Peripheral blood film
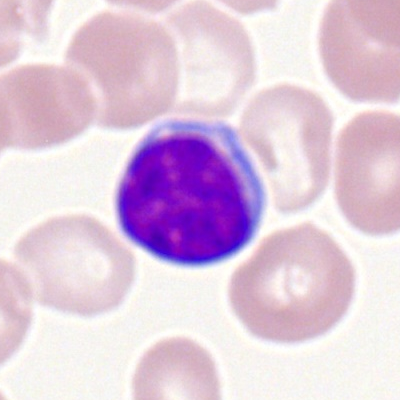
Q: What type of cell is this?
A: This is a lymphocyte.